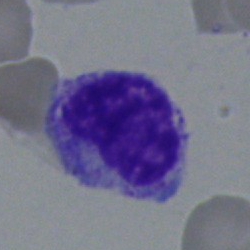
The cell shown is a myelocyte.